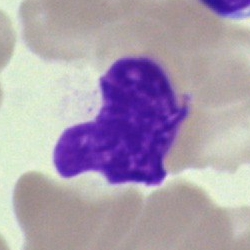This is an artefact.